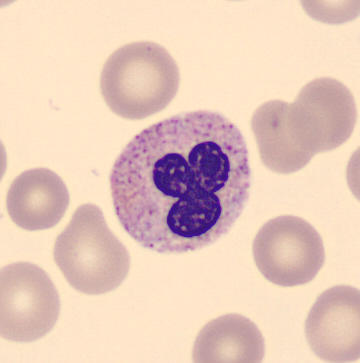 Specimen: peripheral blood smear.
Morphological class: neutrophil (band).
Lineage: myeloid. Acquisition: 360×363; single-cell crop.